Bone marrow aspirate smear:
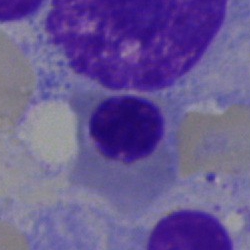Morphology — nucleated red blood cell.